Bone marrow smear:
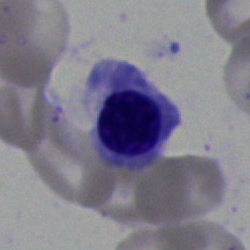
The cell shown is a normoblast.